Bone marrow smear: 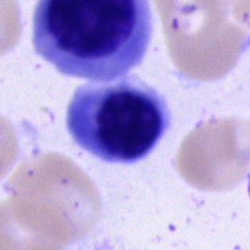

This is a nucleated red blood cell.